250×250 · brightfield microscopy, 40× oil immersion · bone marrow aspirate smear
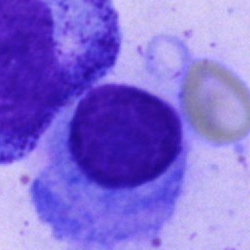

The cell is plasma cell.